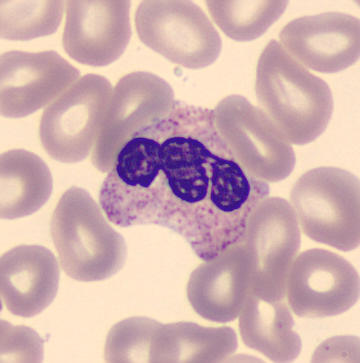
Cell at the center identified as a polymorphonuclear neutrophil.